Peripheral blood smear · brightfield, 100× oil-immersion objective — 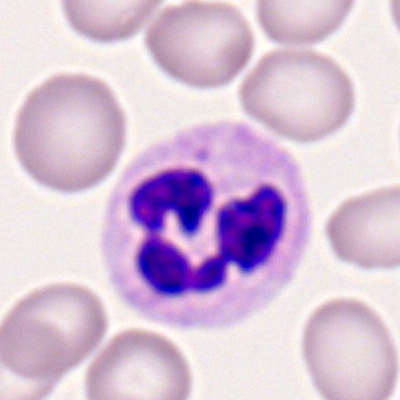 Specimen: peripheral blood film.
Classification: neutrophil (segmented).
Lineage: myeloid.